May-Grünwald-Giemsa stain; 250 by 250 pixels; bone marrow smear
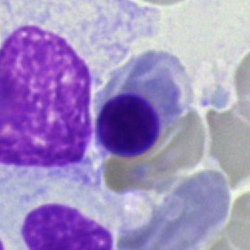 Nucleated red blood cell.